Bone marrow aspirate smear: 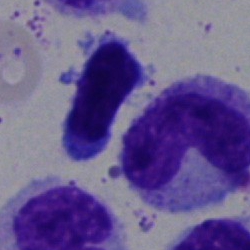Q: What is shown here?
A: It is a band-form neutrophil.